Bone marrow smear:
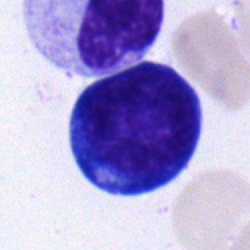 Classification: proerythroblast.